40× oil immersion; bone marrow smear: 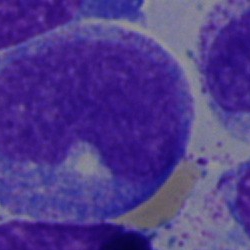 A promyelocyte.